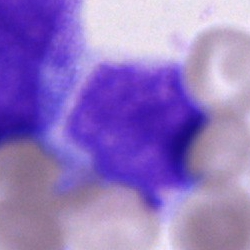
Q: What cell is this?
A: An unidentifiable cell.